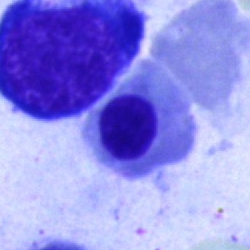Specimen: bone marrow aspirate smear.
Cell: nucleated red blood cell.